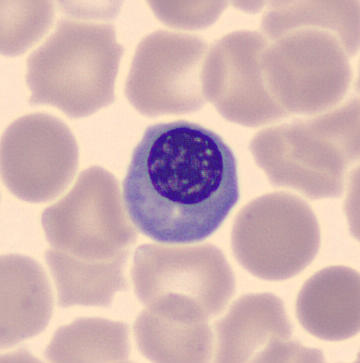 Q: What is the morphological classification of this cell?
A: This is a nucleated red blood cell.

Preparation: Peripheral blood smear.